Bone marrow smear: 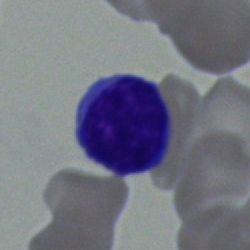

Specimen: bone marrow smear.
Morphological class: lymphocyte.
Lineage: lymphoid.